Bone marrow aspirate smear
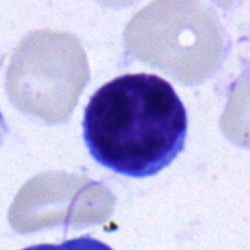 Classification = lymphocyte.